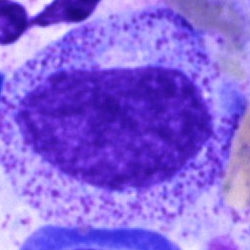 Specimen: bone marrow smear.
Classification: progranulocyte.